Bone marrow aspirate smear:
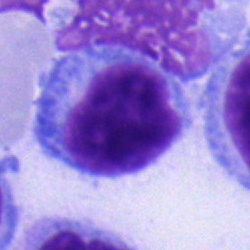
Q: What type of cell is this?
A: It is a lymphocyte.